250×250 px; bone marrow aspirate smear; cell of interest centered in the field: 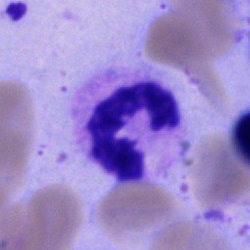Classification = neutrophil (segmented).